Peripheral blood smear · 100× objective, oil immersion: 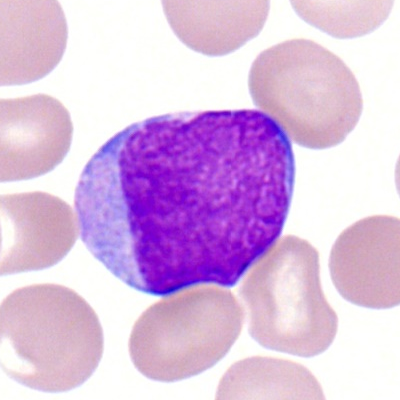The cell type is myeloblast.